Cell of interest centered in the field. Bone marrow aspirate smear: 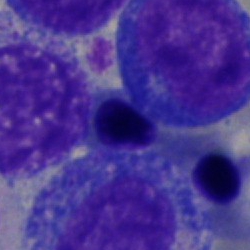Q: What is the morphological classification of this cell?
A: An unidentifiable cell.